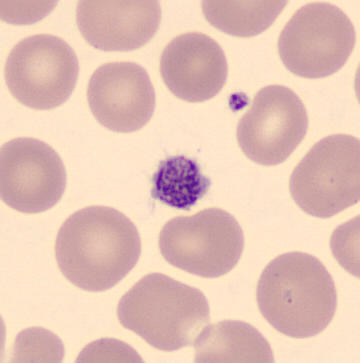
Preparation: Peripheral blood smear. A platelet (thrombocyte).